Brightfield, 40× oil-immersion objective; bone marrow smear.
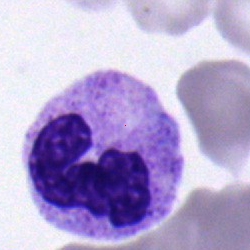 Segmented neutrophil.